Image size 250×250 · bone marrow smear.
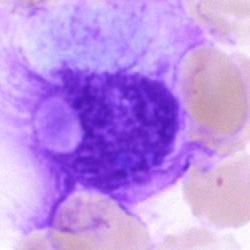 Cell = artefact.